Bone marrow smear · cell of interest centered in the field:
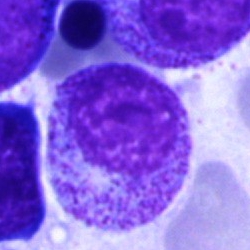
Cell at the center identified as a myelocyte.